Bone marrow aspirate smear: 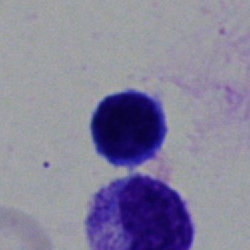
Specimen: bone marrow aspirate smear.
Cell: lymphocyte.